Bone marrow smear; MGG-stained
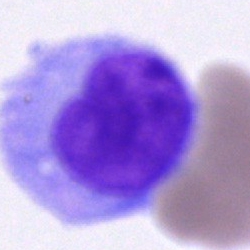
Classification — blast.